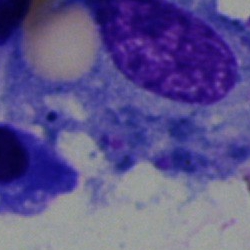Single-cell crop from a bone marrow smear: unidentifiable cell.